Bone marrow aspirate smear; May-Grünwald-Giemsa/Pappenheim stain; field centered on one cell.
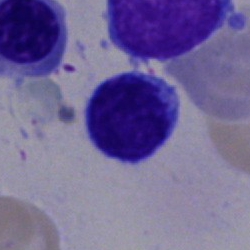
Cell type = lymphocyte.